Bone marrow aspirate smear · field centered on one cell · MGG-stained — 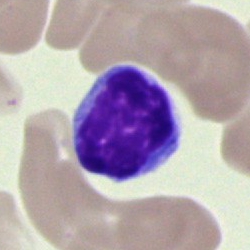Morphology → lymphocyte.